Bone marrow aspirate smear
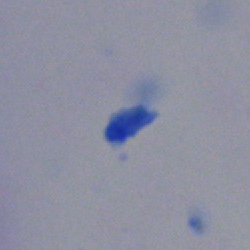
Cell at the center identified as an artefact.